Bone marrow aspirate smear
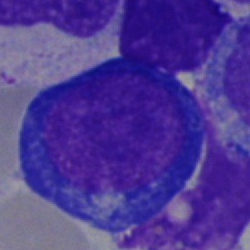
A proerythroblast.